Bone marrow smear.
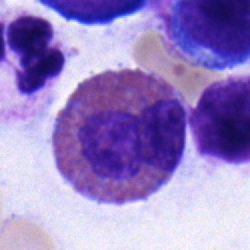

Classification: eosinophilic granulocyte.